Peripheral blood smear. 100× oil immersion — 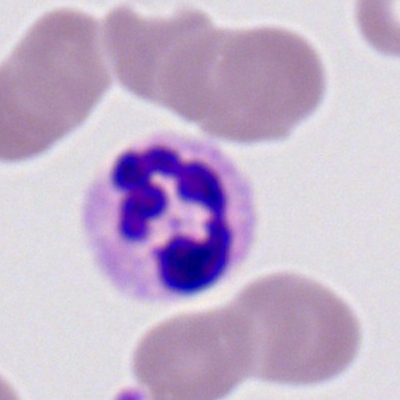The cell shown is a polymorphonuclear neutrophil.